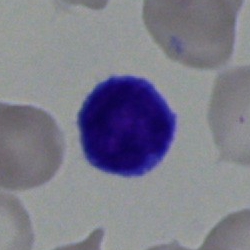 Morphology consistent with a lymphocyte.